Bone marrow aspirate smear. Cell of interest centered in the field. 40× objective, oil immersion: 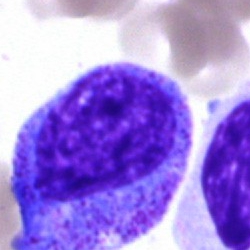
Impression — promyelocyte.